Bone marrow aspirate smear
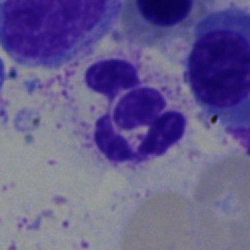Q: Which cell type is shown here?
A: This is a segmented neutrophil.